Bone marrow aspirate smear.
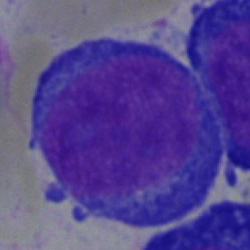
A pronormoblast.